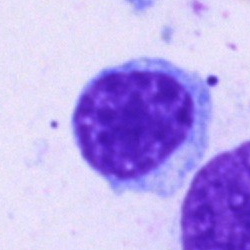
Specimen: bone marrow smear.
Morphological class: lymphocyte.
Lineage: lymphoid.